Peripheral blood smear. MGG stain
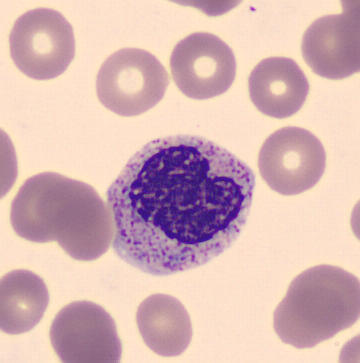

A metamyelocyte.